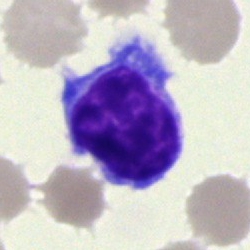Cell type: lymphocyte.